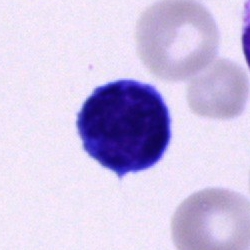 Morphology → lymphocyte.